Bone marrow aspirate smear: 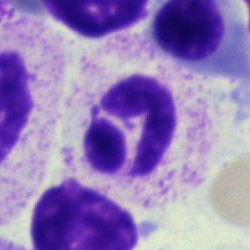

Morphology → neutrophil (segmented).